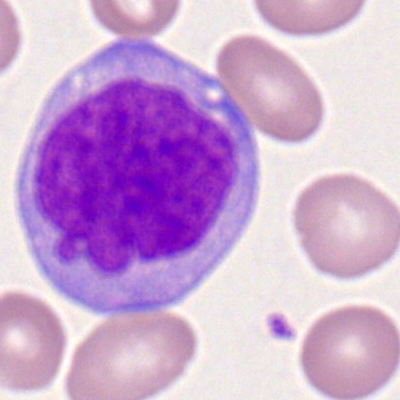{"cell_type": "monoblast", "lineage": "myeloid"}